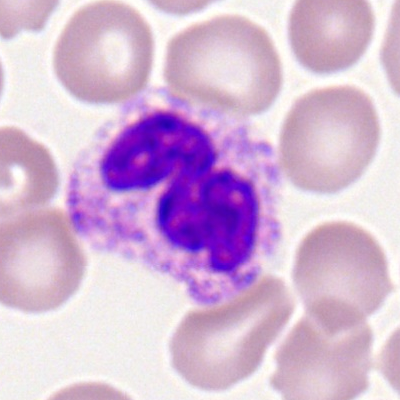
The cell shown is a neutrophil (segmented).